Cell of interest centered in the field · bone marrow aspirate smear: 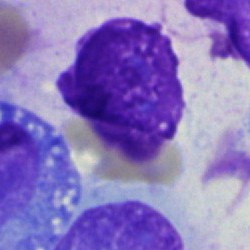
Cell — artifact.